Cropped around one cell. Bone marrow aspirate smear — 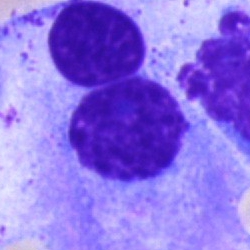 Plasmacyte.